Bone marrow aspirate smear
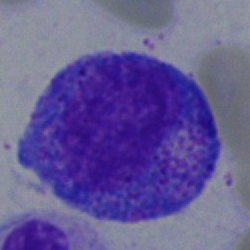 Showing a promyelocyte.